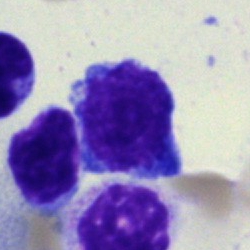Q: What is shown here?
A: This is a normoblast.